Image size 250×250 · bone marrow aspirate smear.
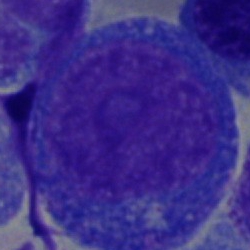
Classification = progranulocyte.